Cell of interest centered in the field. Bone marrow smear.
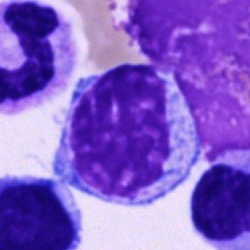
The cell is artefact.